Bone marrow aspirate smear. 250 by 250 pixels
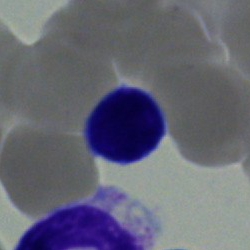

The classification is lymphocyte.